250×250 px; bone marrow smear — 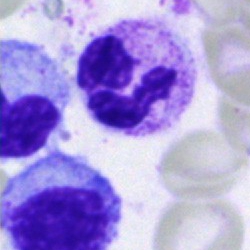

Morphology consistent with a segmented neutrophil.